Bone marrow smear:
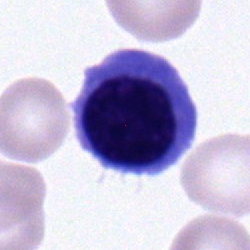Morphology consistent with an erythroblast.